Cropped around one cell; bone marrow smear.
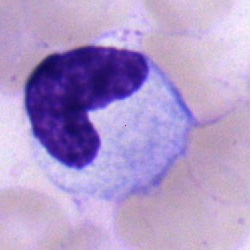 {"cell_type": "band-form neutrophil", "lineage": "myeloid"}